Bone marrow aspirate smear.
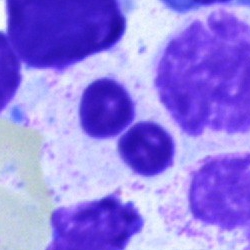
Classification = artefact.